Bone marrow smear · MGG-stained.
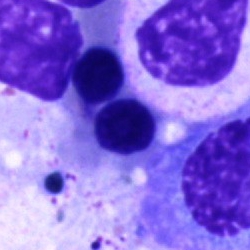 Q: What is shown here?
A: This is an unidentifiable cell.